Bone marrow aspirate smear
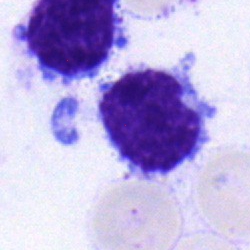

Specimen: bone marrow aspirate smear.
Cell type: lymphocyte.
Lineage: lymphoid.